Bone marrow aspirate smear.
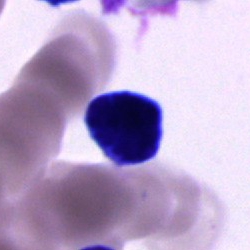
Q: Identify the cell.
A: It is an unidentifiable cell.